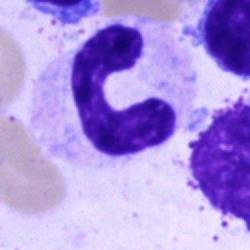
This is a band neutrophil.